Bone marrow smear:
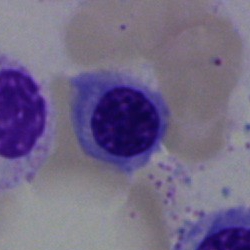 Cell — nucleated red blood cell.